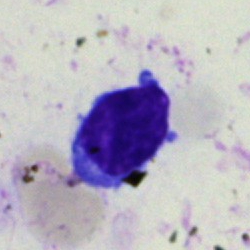 Impression → lymphocyte.